Bone marrow aspirate smear:
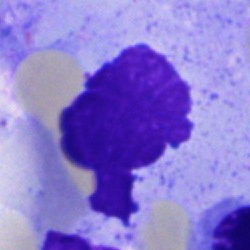Morphology — artefact.